Bone marrow smear.
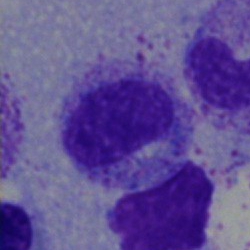Showing a myelocyte.